Bone marrow smear:
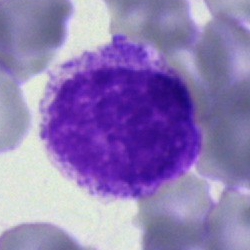Showing an artifact.